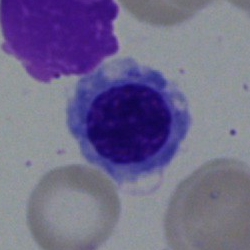

Classification: erythroblast.